Peripheral blood smear
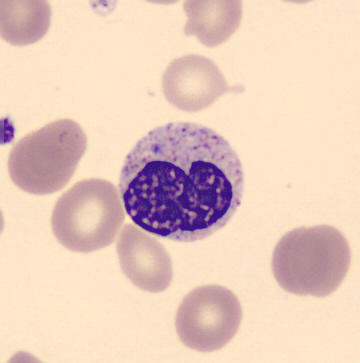 The cell shown is a metamyelocyte.